Bone marrow smear. Brightfield, 40× oil-immersion objective:
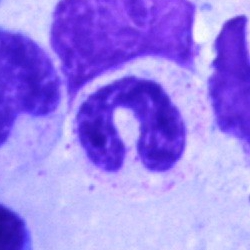 The cell shown is a neutrophil (band).